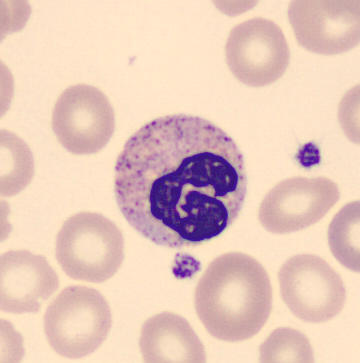

Preparation: Peripheral blood smear. Cell of interest centered in the field.

Impression → neutrophil (segmented).